Bone marrow smear — 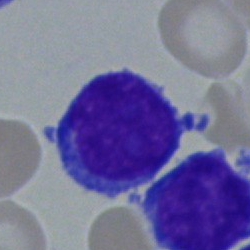
Specimen: bone marrow aspirate smear.
Cell: lymphocyte.